Bone marrow aspirate smear — 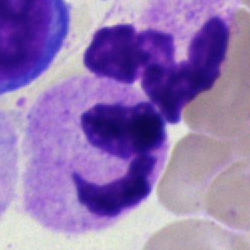{"cell_type": "neutrophil (segmented)", "lineage": "myeloid"}